Bone marrow aspirate smear.
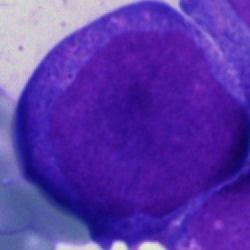
Specimen: bone marrow aspirate smear.
Morphological class: blast.